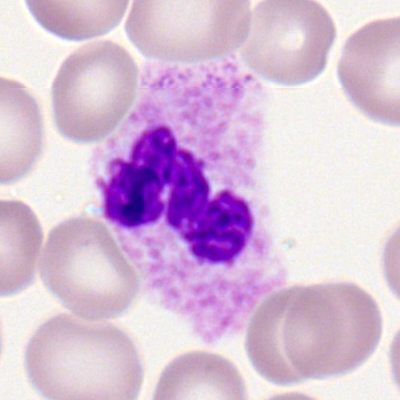

Cell type = segmented neutrophil.